Bone marrow smear; MGG-stained
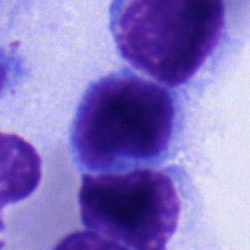 The cell is lymphocyte.